Bone marrow smear:
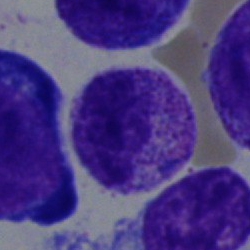Morphology → metamyelocyte.